Bone marrow smear: 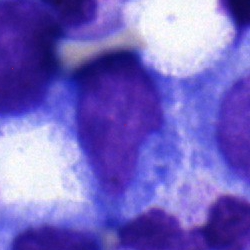 A promyelocyte.